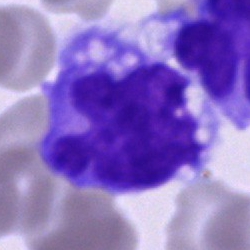

Impression → monocyte.